Bone marrow smear:
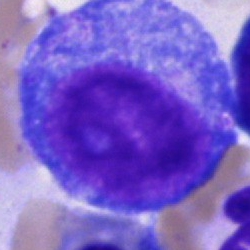The cell shown is a progranulocyte.